Romanowsky-stained · peripheral blood smear — 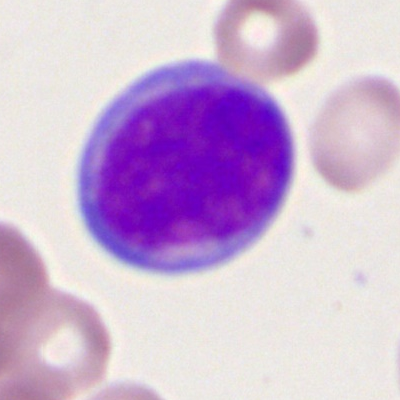

Q: Identify the cell.
A: A myeloblast.